Bone marrow smear.
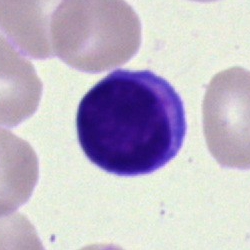
Showing a lymphocyte.